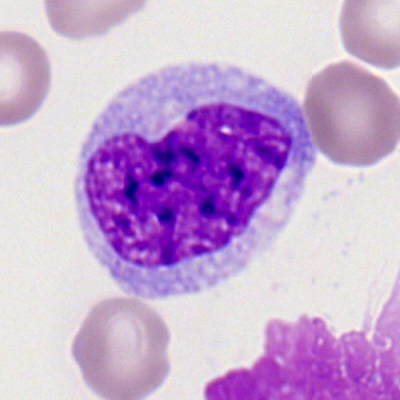Peripheral blood film, cell at the center — monocyte.